Field centered on one cell. Brightfield, 40× oil-immersion objective. Bone marrow smear.
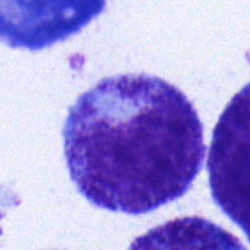The cell shown is a myelocyte.